Bone marrow aspirate smear. 250×250 px:
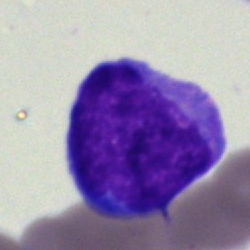 Showing a blast.